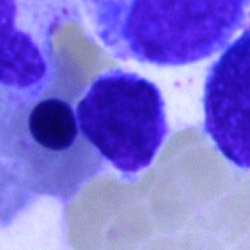 The classification is lymphocyte.